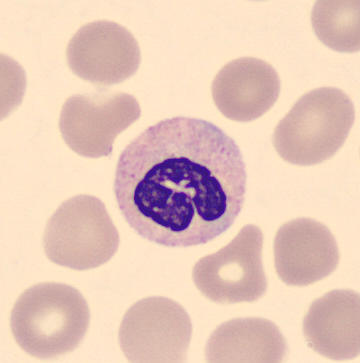

Peripheral blood smear.

Classification = stab cell.